Bone marrow aspirate smear: 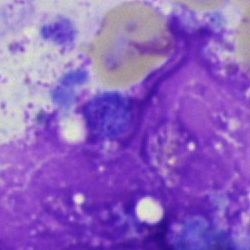Cell type: artifact.